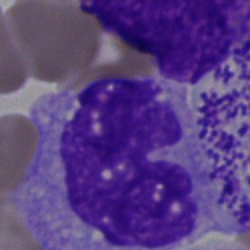

Impression → monocyte.